Bone marrow smear — 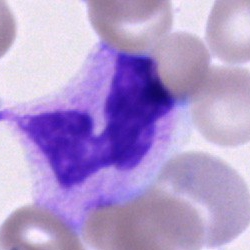Specimen: bone marrow aspirate smear.
Morphological class: artefact.